Bone marrow aspirate smear; brightfield microscopy, 40× oil immersion: 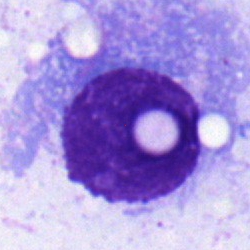Impression — plasmacyte.